Image size 250×250 · bone marrow aspirate smear · field centered on one cell: 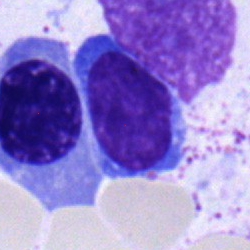
Specimen: bone marrow smear.
Cell type: lymphocyte.
Lineage: lymphoid.